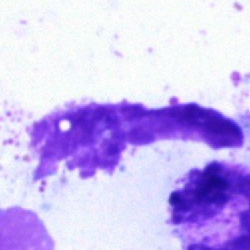 The cell shown is an artifact.